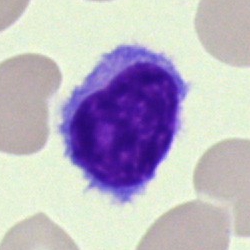

Bone marrow aspirate smear, cell at the center — lymphocyte.